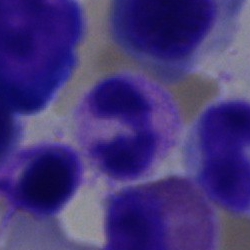
Morphology → neutrophil (segmented).